Brightfield microscopy, 40× oil immersion; 250×250 px; bone marrow smear
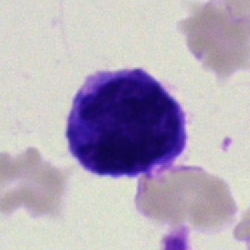 Cell at the center identified as a blast.